Bone marrow smear. Image size 250×250 — 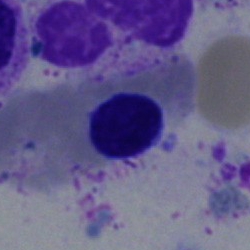
An erythroblast.